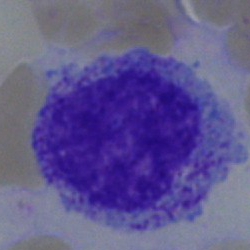

Bone marrow aspirate smear, cell at the center — myelocyte.